Bone marrow smear:
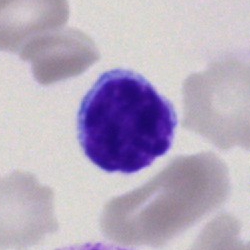 This is a lymphocyte.